Bone marrow aspirate smear: 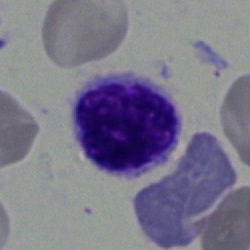 Morphology consistent with a lymphocyte.